Bone marrow smear — 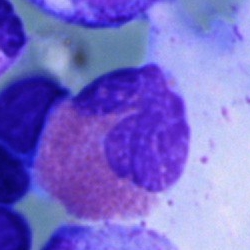Classification — eosinophil.